Bone marrow aspirate smear · 250 by 250 pixels · single-cell crop.
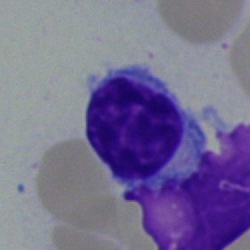 Lymphocyte.